Bone marrow smear.
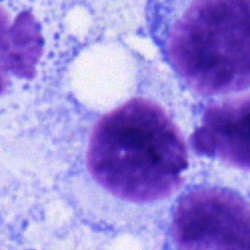Q: Identify the cell.
A: A lymphocyte.